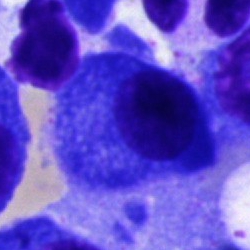

The cell is plasmacyte.